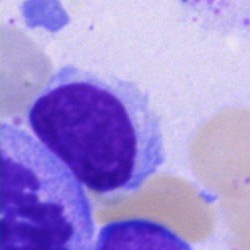Q: What type of cell is this?
A: It is a lymphocyte.